Bone marrow aspirate smear. Cell of interest centered in the field. 40× objective, oil immersion:
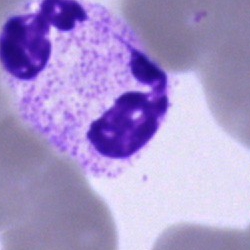Q: Identify the cell.
A: A segmented neutrophil.